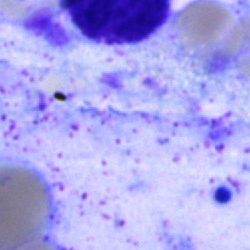
Specimen: bone marrow smear.
Classification: artifact.